40× oil immersion. Bone marrow aspirate smear. Pappenheim-stained: 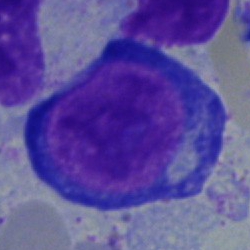 The cell type is proerythroblast.